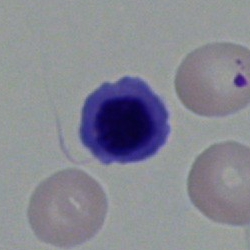

Cell type: normoblast.